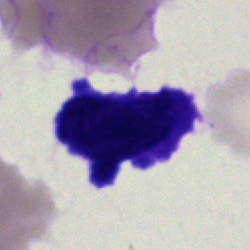
Specimen: bone marrow aspirate smear.
Morphological class: blast cell.